400×400 px · peripheral blood film · single-cell crop: 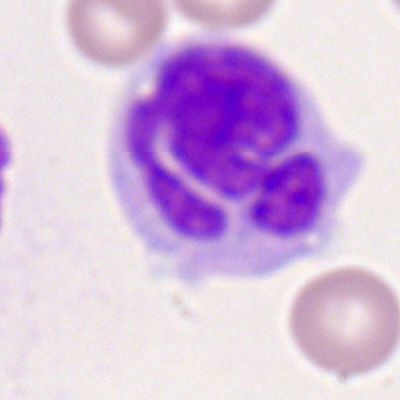
Specimen: peripheral blood smear.
Cell type: monocyte.